Bone marrow aspirate smear: 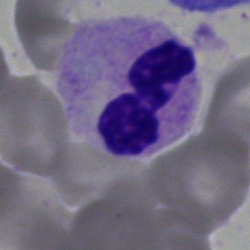

Specimen: bone marrow aspirate smear.
Morphological class: polymorphonuclear neutrophil.
Lineage: myeloid.